Cropped around one cell. Brightfield, 100× oil-immersion objective. Peripheral blood film:
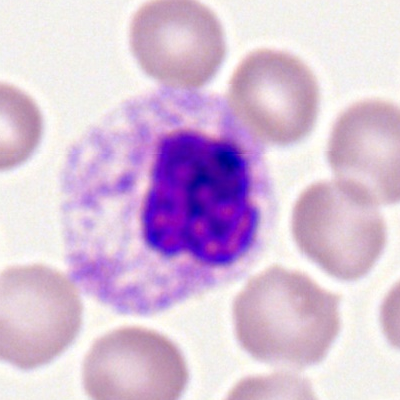

Showing a segmented neutrophil.